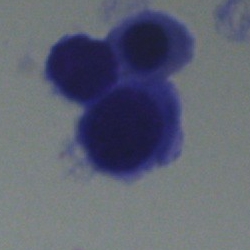 Cell type: nucleated red blood cell.